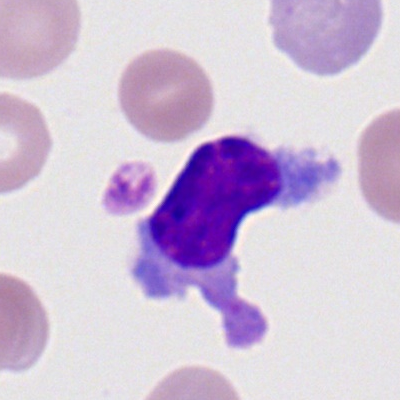 Specimen: peripheral blood film.
Morphological class: typical lymphocyte.
Lineage: lymphoid.